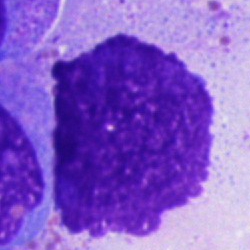
The cell type is artefact.